May-Grünwald-Giemsa stain. Bone marrow aspirate smear: 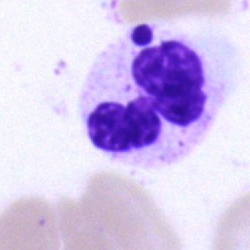

The cell shown is a polymorphonuclear neutrophil.